May-Grünwald-Giemsa/Pappenheim stain; bone marrow aspirate smear: 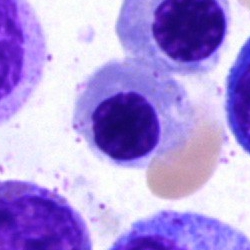An erythroblast.